250×250; bone marrow aspirate smear: 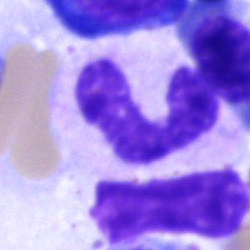 {"cell_type": "band-form neutrophil", "lineage": "myeloid"}